Bone marrow smear; Pappenheim-stained.
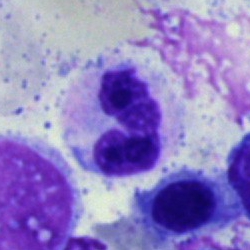
Classification — segmented neutrophil.